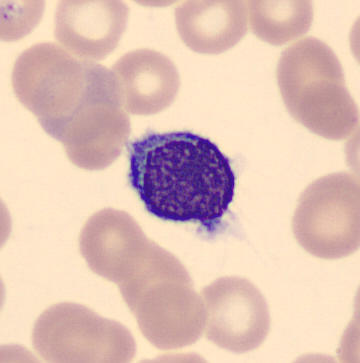
Peripheral blood film. Classification: lymphocyte.